Bone marrow smear:
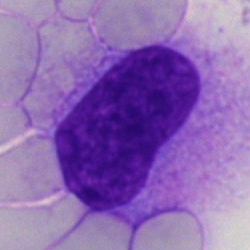 An artefact.